Bone marrow aspirate smear
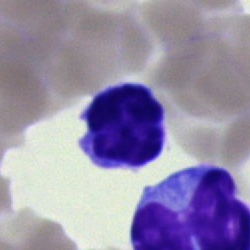 Specimen: bone marrow aspirate smear.
Classification: lymphocyte.